Bone marrow aspirate smear.
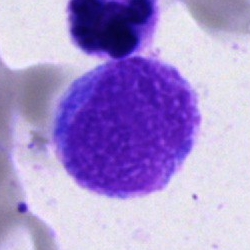This is an artefact.